Bone marrow aspirate smear — 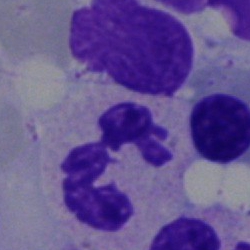

Q: What cell is this?
A: Segmented neutrophil.